Bone marrow smear; field centered on one cell; May-Grünwald-Giemsa stain.
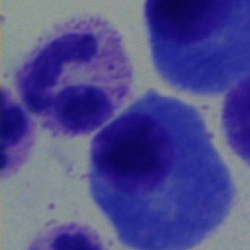Cell at the center identified as a plasmacyte.